Bone marrow smear; 40× objective, oil immersion.
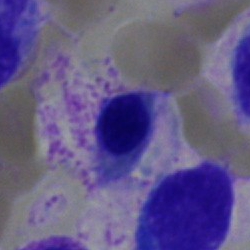Cell: erythroblast.